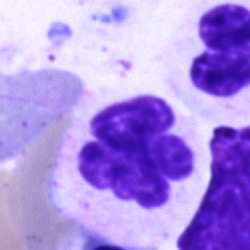

The classification is segmented neutrophil.